Bone marrow smear:
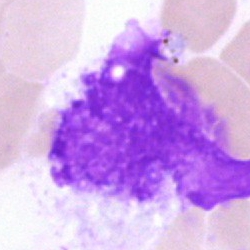

Q: What is shown here?
A: This is an artifact.